Bone marrow smear · 40× oil immersion · 250×250:
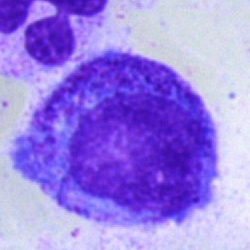
Progranulocyte.